Bone marrow smear.
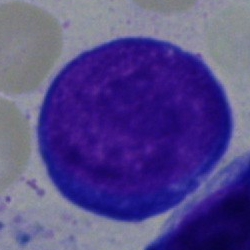
Specimen: bone marrow smear.
Morphological class: pronormoblast.
Lineage: erythroid.